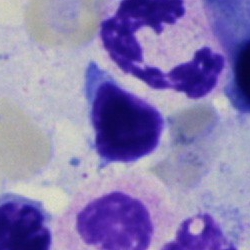
Q: What is shown here?
A: It is a lymphocyte.